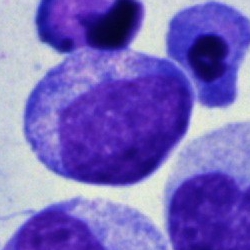

Specimen: bone marrow aspirate smear.
Morphological class: blast cell.